May-Grünwald-Giemsa/Pappenheim stain; brightfield, 40× oil-immersion objective; bone marrow smear
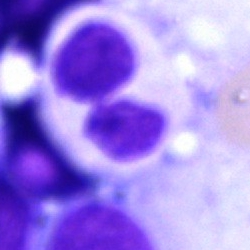 This is a neutrophil (segmented).